Bone marrow smear: 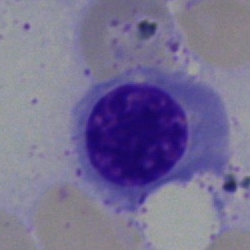An erythroblast.